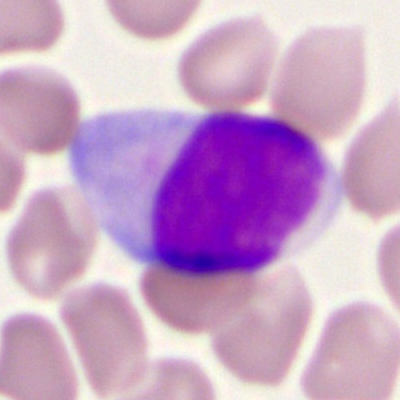Cell at the center identified as a myeloblast.